Bone marrow smear · image size 250×250 — 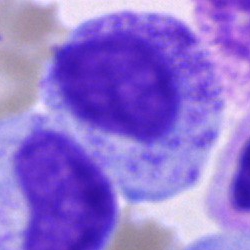The classification is progranulocyte.